Bone marrow aspirate smear:
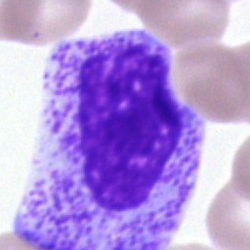A myelocyte.